Peripheral blood film — 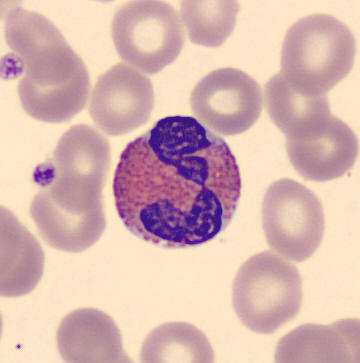
Morphology consistent with an eosinophil.